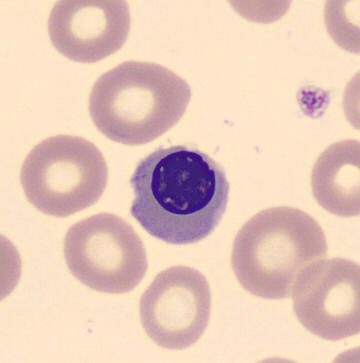 Specimen: peripheral blood smear.
Classification: erythroblast.
Lineage: erythroid.
360×363.